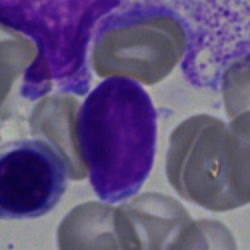 Morphological class — lymphocyte.